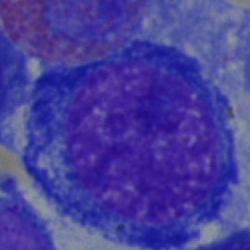
Impression → proerythroblast.